Peripheral blood film
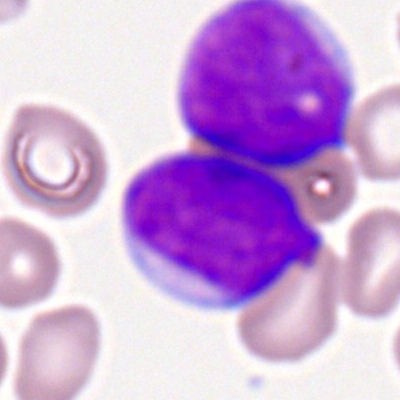

{"cell_type": "myeloblast", "lineage": "myeloid"}